Bone marrow aspirate smear:
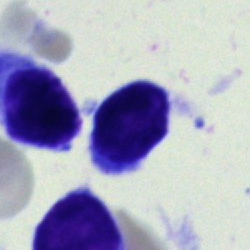
Q: What is shown here?
A: It is a lymphocyte.